Imaged on a CellaVision DM96 analyser · peripheral blood film — 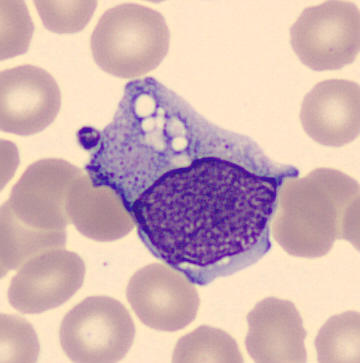 Showing a monocyte.